Bone marrow aspirate smear.
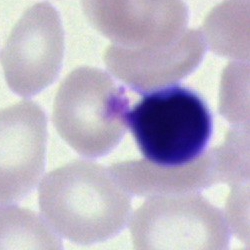A lymphocyte.